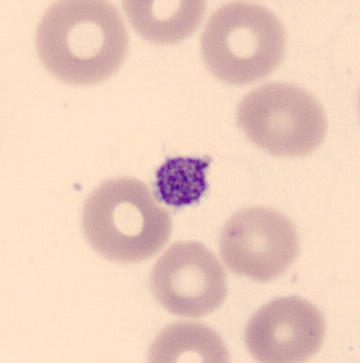 Q: What is shown here?
A: It is a thrombocyte.

Acquisition: Automated cell imaging (CellaVision DM96); peripheral blood film.